Bone marrow smear.
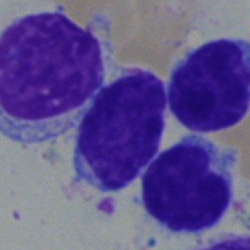

Cell at the center identified as a lymphocyte.